Bone marrow aspirate smear — 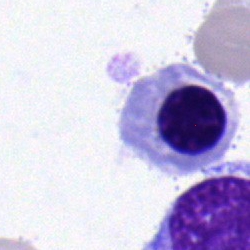

Impression → erythroblast.